Single-cell crop · bone marrow smear: 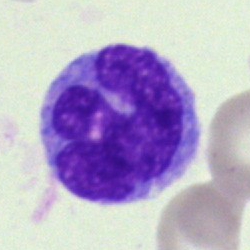
Cell at the center identified as a monocyte.